Bone marrow smear
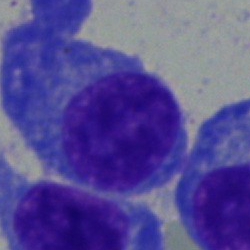 Morphology consistent with a plasma cell.